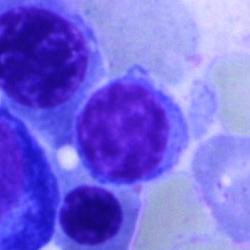

Specimen: bone marrow smear.
Morphological class: lymphocyte.
Lineage: lymphoid.